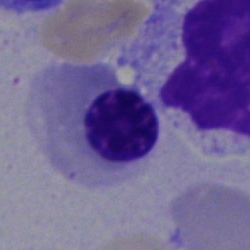 Cell type: nucleated red blood cell.